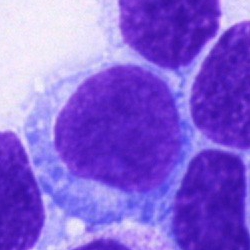
Q: What is shown here?
A: Blast.